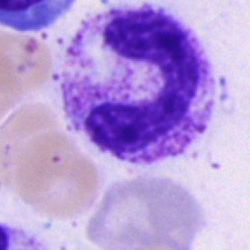 Q: Which cell type is shown here?
A: This is a band-form neutrophil.